Bone marrow aspirate smear: 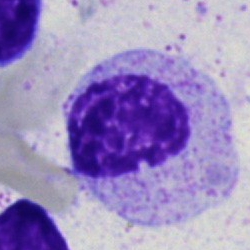
The cell shown is a myelocyte.